May-Grünwald-Giemsa stain; bone marrow smear; single-cell crop:
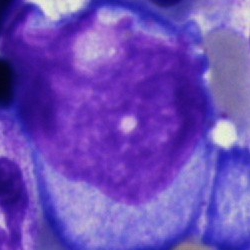

The cell shown is a blast.